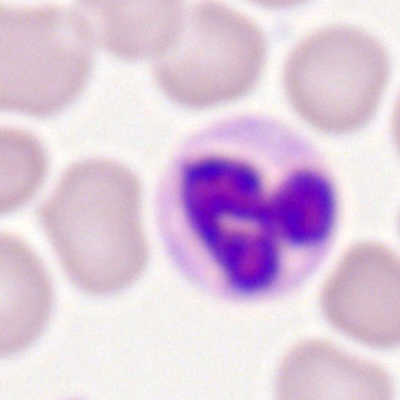Cell type — neutrophil (segmented).